Bone marrow aspirate smear; May-Grünwald-Giemsa stain: 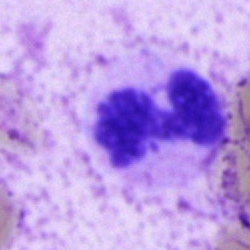

Q: What cell is this?
A: A neutrophil (segmented).